Bone marrow aspirate smear.
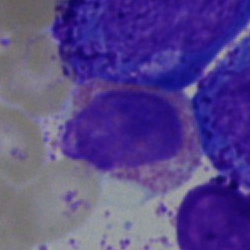
Morphology → eosinophil.